Peripheral blood film; cropped around one cell; Romanowsky stain.
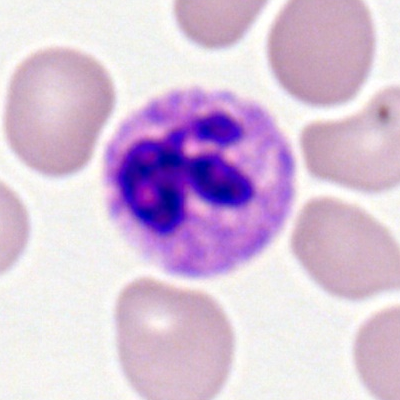
{"cell_type": "segmented neutrophil", "lineage": "myeloid"}